Bone marrow aspirate smear
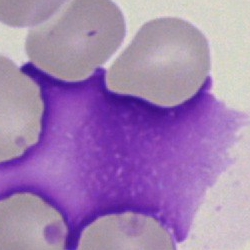Q: What is shown here?
A: An artifact.